Bone marrow aspirate smear:
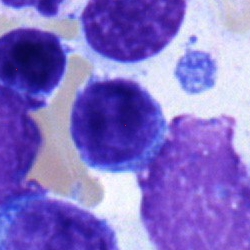
Showing a lymphocyte.